Bone marrow smear — 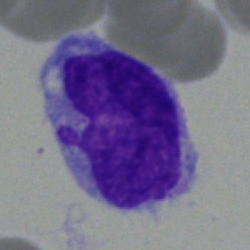Morphology consistent with a monocyte.